40× objective, oil immersion; bone marrow aspirate smear.
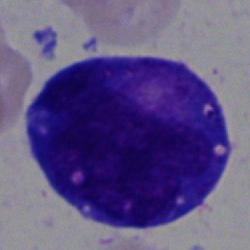The cell shown is a blast.